Cell of interest centered in the field; bone marrow aspirate smear — 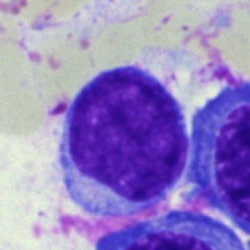Morphology — lymphocyte.